Bone marrow aspirate smear; May-Grünwald-Giemsa/Pappenheim stain; 40× objective, oil immersion
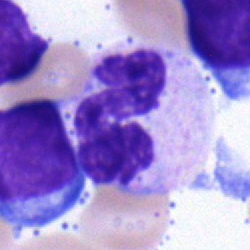 Classification = polymorphonuclear neutrophil.